Bone marrow smear:
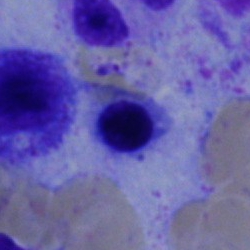

Impression → erythroblast.